Bone marrow aspirate smear
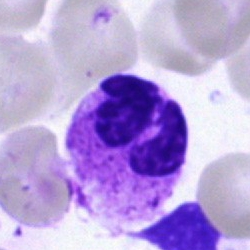 A segmented neutrophil.